Peripheral blood film
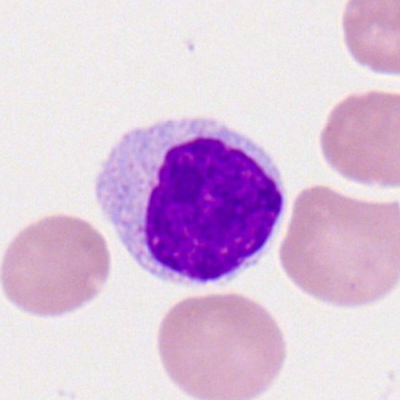A typical lymphocyte.